Peripheral blood film; 100× objective, oil immersion
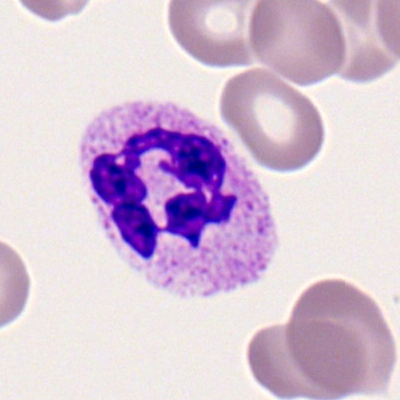 Impression — polymorphonuclear neutrophil.